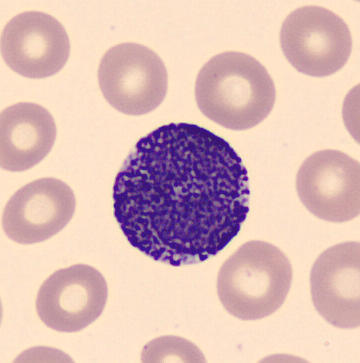Morphology consistent with a basophilic granulocyte. Acquisition: Peripheral blood smear.